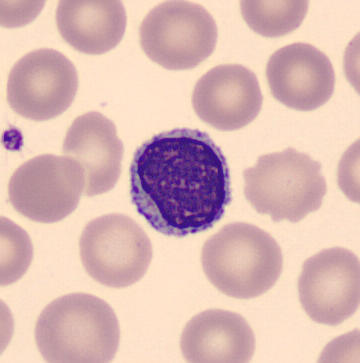 Image: Peripheral blood smear; May-Grünwald-Giemsa-stained; single-cell crop. Morphology consistent with a lymphocyte.